Image size 250×250 · brightfield, 40× oil-immersion objective · bone marrow smear: 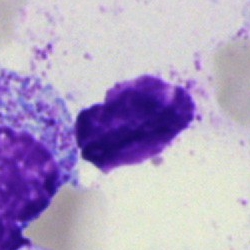 Artefact.